Peripheral blood smear:
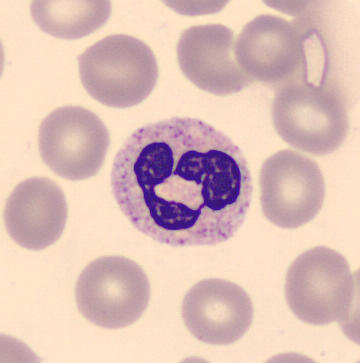

Specimen: peripheral blood film.
Cell type: neutrophil (segmented).